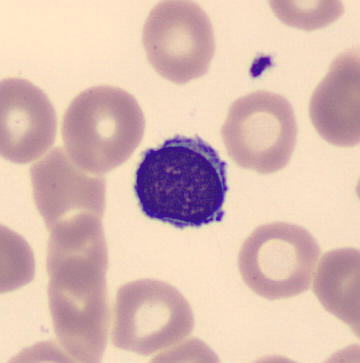 Specimen: peripheral blood film.
Morphological class: lymphocyte.
Lineage: lymphoid.

Acquisition: Automated cell imaging (CellaVision DM96). MGG-stained.